40× oil immersion. Pappenheim-stained. Bone marrow aspirate smear.
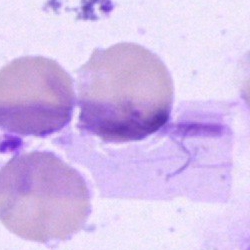
Cell — artefact.